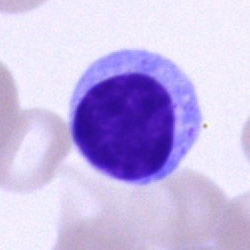
Cell type: lymphocyte.